Cell of interest centered in the field · bone marrow aspirate smear:
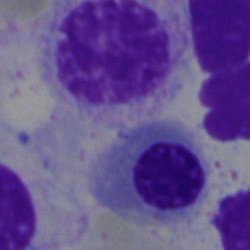 Cell type = normoblast.